Bone marrow smear. 250 by 250 pixels. 40× objective, oil immersion: 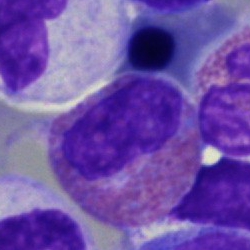
Morphology consistent with an eosinophilic granulocyte.